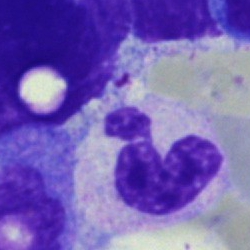
Specimen: bone marrow aspirate smear.
Cell: segmented neutrophil.
Lineage: myeloid.